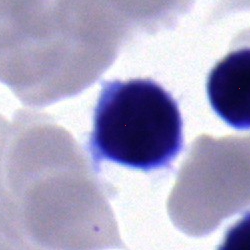Lymphocyte.